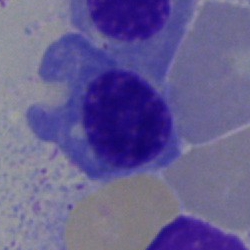

The classification is nucleated red cell.